Romanowsky-type stain · peripheral blood smear.
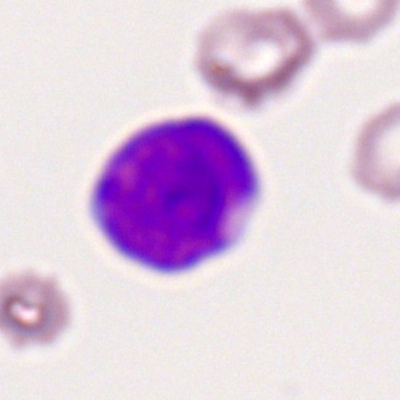Cell — myeloid blast.